Bone marrow aspirate smear: 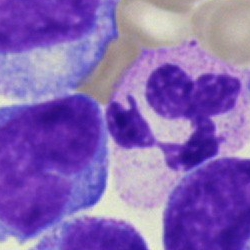 This is a polymorphonuclear neutrophil.